Peripheral blood film. Romanowsky-stained:
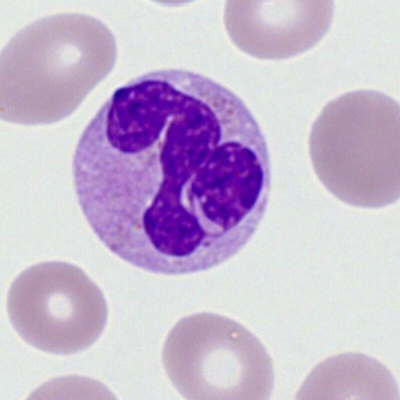Q: What is the morphological classification of this cell?
A: This is a segmented neutrophil.